MGG-stained. Cell of interest centered in the field. Bone marrow smear.
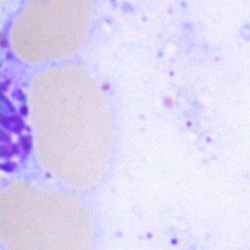 An artifact.